Bone marrow aspirate smear
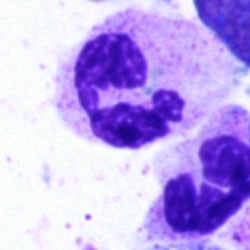
Cell = neutrophil (segmented).